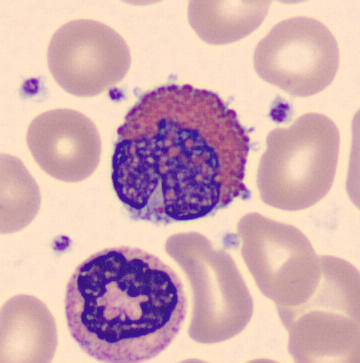

Showing an eosinophil. Peripheral blood smear.